360×363; peripheral blood smear; automated cell imaging (CellaVision DM96): 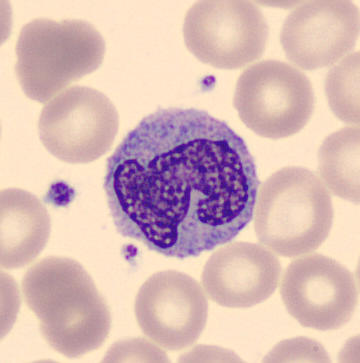 Morphological class = monocyte.